Bone marrow smear
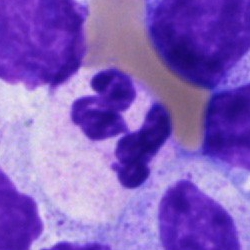
A polymorphonuclear neutrophil.